250×250 px. Bone marrow aspirate smear — 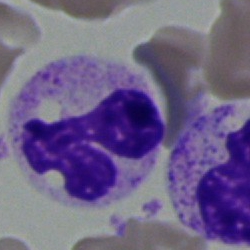 Q: What type of cell is this?
A: Segmented neutrophil.